Bone marrow smear — 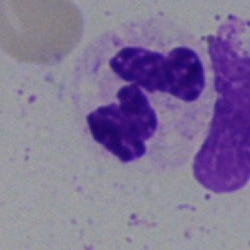

Morphology consistent with a segmented neutrophil.